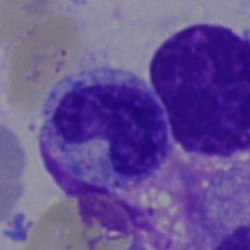{"cell_type": "stab cell"}